Peripheral blood film — 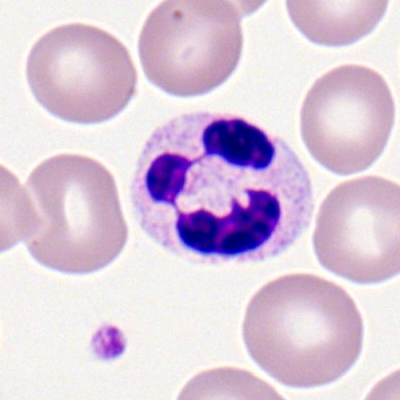
Cell at the center identified as a polymorphonuclear neutrophil.